Bone marrow smear. May-Grünwald-Giemsa/Pappenheim stain:
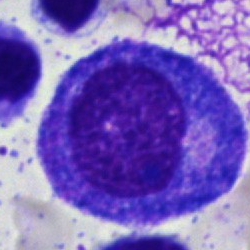Morphological class: promyelocyte.